Bone marrow smear. Field centered on one cell.
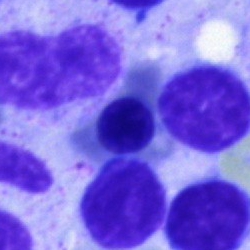

Nucleated red blood cell.